Bone marrow aspirate smear. 250 by 250 pixels. May-Grünwald-Giemsa/Pappenheim stain.
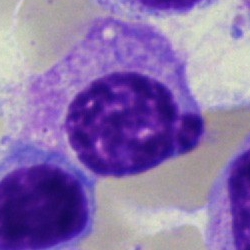
Cell type = myelocyte.